Bone marrow aspirate smear.
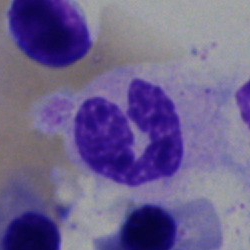The cell shown is a polymorphonuclear neutrophil.